Bone marrow smear — 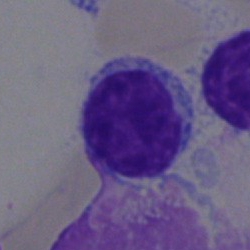 Cell at the center identified as a lymphocyte.